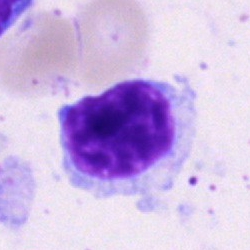

Q: Identify the cell.
A: It is a lymphocyte.